Bone marrow smear — 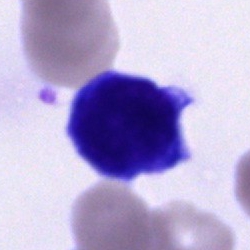 The cell type is unidentifiable cell.